Bone marrow aspirate smear — 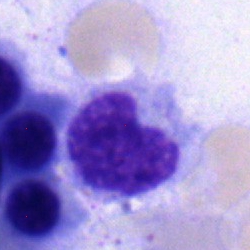

Cell at the center identified as a monocyte.